Peripheral blood film · 400×400 px
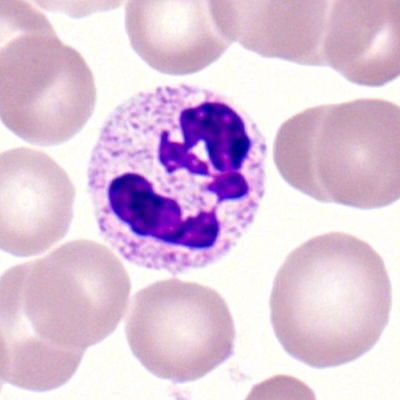Cell type = polymorphonuclear neutrophil.